Bone marrow smear; brightfield microscopy, 40× oil immersion; field centered on one cell
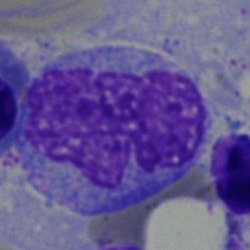 Specimen: bone marrow aspirate smear.
Classification: monocyte.
Lineage: myeloid.